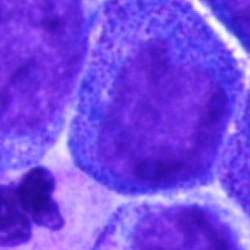

Cell at the center identified as a progranulocyte.